Bone marrow smear — 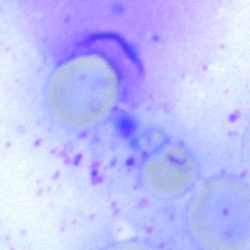{"cell_type": "artefact"}